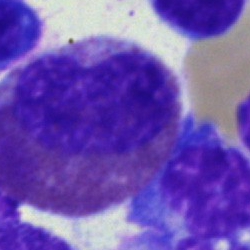

Classification = eosinophil.